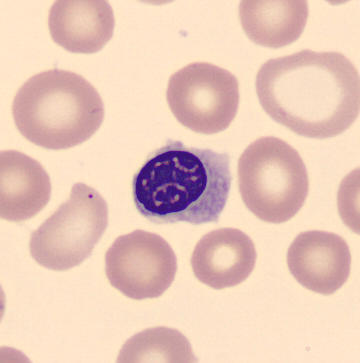
Peripheral blood film, cell at the center — normoblast.